Bone marrow smear:
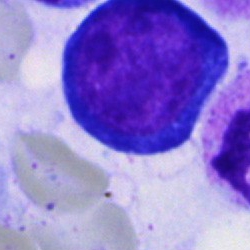

Morphology consistent with a proerythroblast.